Bone marrow smear:
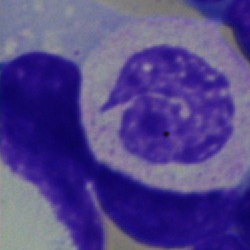 A band neutrophil.